Bone marrow aspirate smear
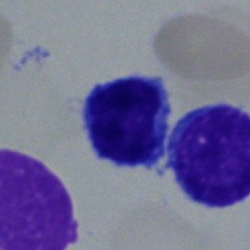
A lymphocyte.